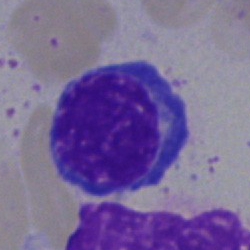 {"cell_type": "erythroblast"}